Bone marrow aspirate smear · cell of interest centered in the field · 250×250 px — 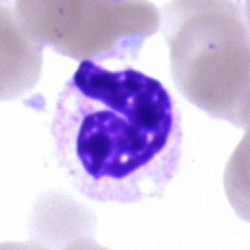

Impression → polymorphonuclear neutrophil.